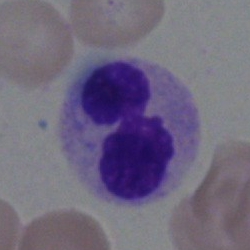 Q: What is the morphological classification of this cell?
A: A polymorphonuclear neutrophil.